Bone marrow smear: 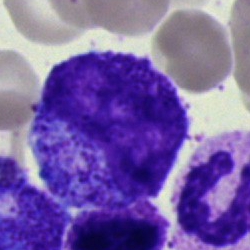 Morphology → metamyelocyte.